250 by 250 pixels; bone marrow aspirate smear; cell of interest centered in the field.
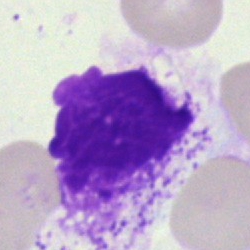Q: What is shown here?
A: This is an artefact.